Brightfield, 40× oil-immersion objective; cropped around one cell; bone marrow aspirate smear
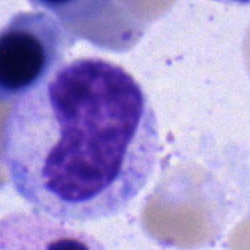 Impression → metamyelocyte.